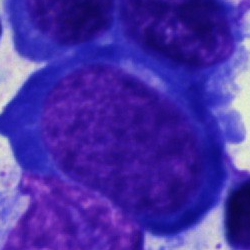 Proerythroblast.